Bone marrow smear.
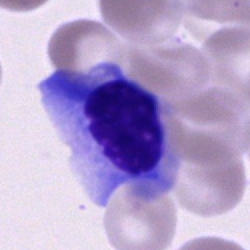Showing an erythroblast.